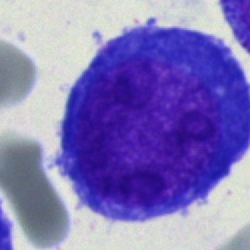Impression → blast.